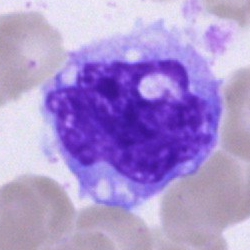 Bone marrow smear showing a monocyte.